Bone marrow smear · May-Grünwald-Giemsa stain · 250×250 px:
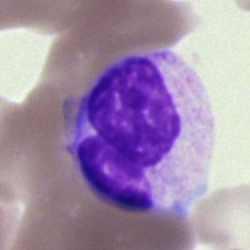 {"cell_type": "neutrophil (segmented)", "lineage": "myeloid"}